Bone marrow aspirate smear.
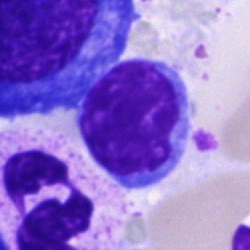
Impression — lymphocyte.